Field centered on one cell; bone marrow smear; May-Grünwald-Giemsa stain
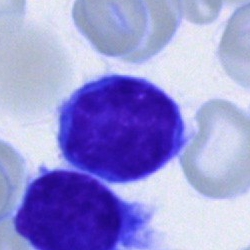 Lymphocyte.